Bone marrow smear
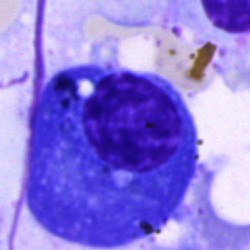

The morphological class is plasmacyte.